Bone marrow smear: 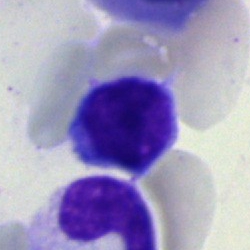

The classification is lymphocyte.